Bone marrow aspirate smear · May-Grünwald-Giemsa stain — 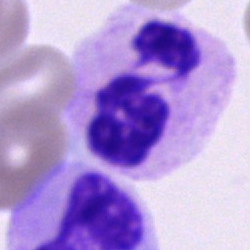 Q: Identify the cell.
A: Neutrophil (segmented).